Cropped around one cell. Bone marrow smear:
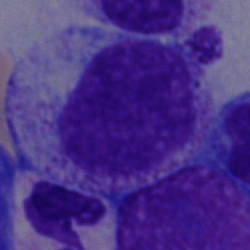

The cell shown is a myelocyte.